Bone marrow aspirate smear · single-cell crop · Pappenheim-stained: 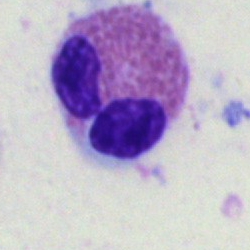
Morphological class — eosinophilic granulocyte.